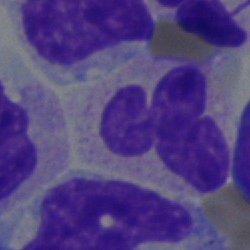Cell = polymorphonuclear neutrophil.